Peripheral blood film — 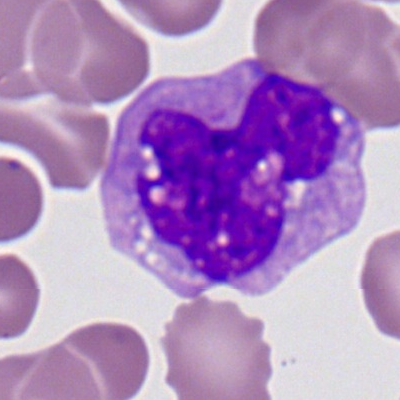

Specimen: peripheral blood smear.
Morphological class: monocyte.
Lineage: myeloid.